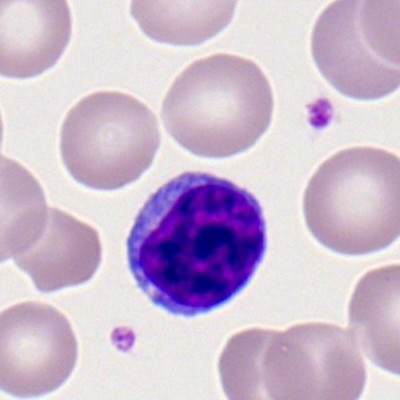
A typical lymphocyte on a peripheral blood smear.